Bone marrow aspirate smear. MGG-stained.
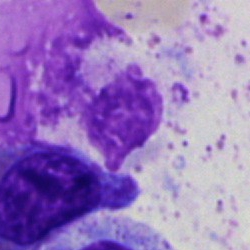 Showing an artifact.